Bone marrow smear: 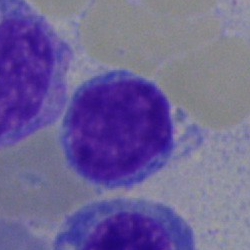
This is a lymphocyte.